Bone marrow smear; brightfield microscopy, 40× oil immersion — 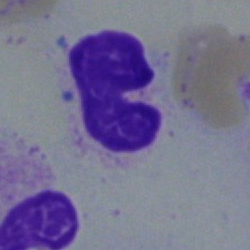 Specimen: bone marrow smear.
Classification: band neutrophil.
Lineage: myeloid.